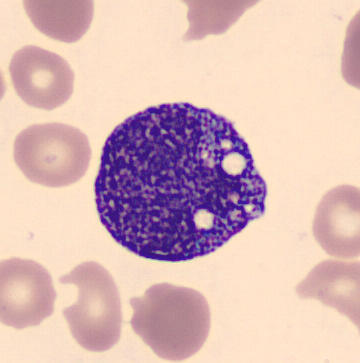Peripheral blood film. MGG stain. Q: What type of cell is this?
A: This is a progranulocyte.